Bone marrow aspirate smear — 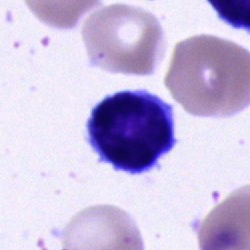

The cell shown is a lymphocyte.